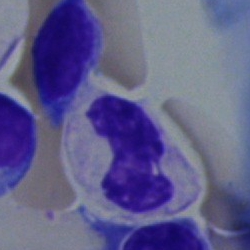 Q: What cell is this?
A: This is a neutrophil (segmented).